40× oil immersion; bone marrow smear:
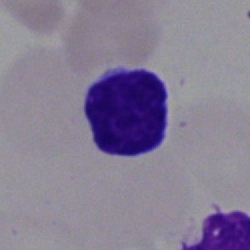

A lymphocyte.